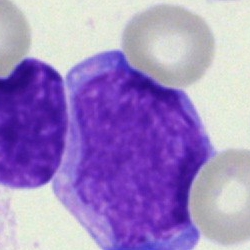Q: What cell is this?
A: Blast.